Bone marrow aspirate smear.
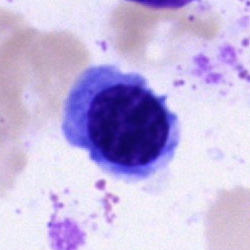
Showing a nucleated red cell.